Bone marrow smear — 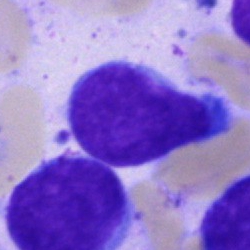
Classification — blast cell.